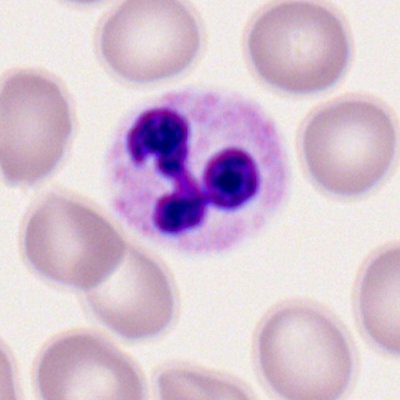 Cell type: polymorphonuclear neutrophil.